Bone marrow smear:
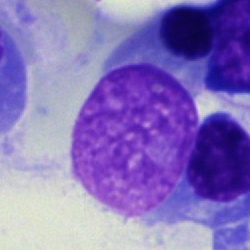Specimen: bone marrow aspirate smear.
Classification: artefact.